Bone marrow aspirate smear: 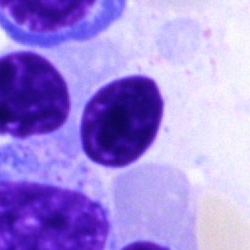Q: What cell is this?
A: This is a lymphocyte.